Bone marrow aspirate smear · 40× oil immersion · image size 250×250:
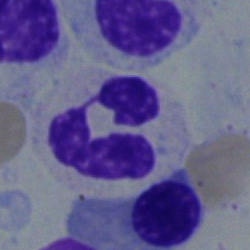 Specimen: bone marrow aspirate smear.
Cell type: neutrophil (segmented).
Lineage: myeloid.